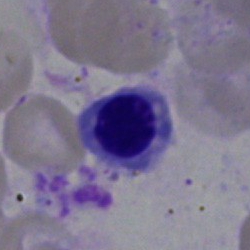
A normoblast.